Bone marrow smear — 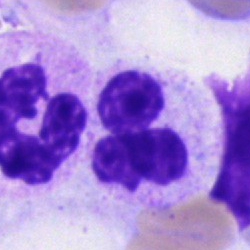
Specimen: bone marrow smear.
Classification: segmented neutrophil.